Bone marrow aspirate smear; MGG-stained
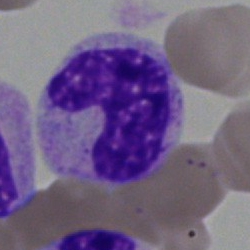 Q: Which cell type is shown here?
A: It is a neutrophil (band).